May-Grünwald-Giemsa stain; bone marrow smear.
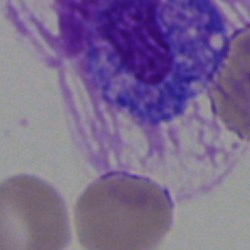{"cell_type": "artefact"}